Bone marrow aspirate smear.
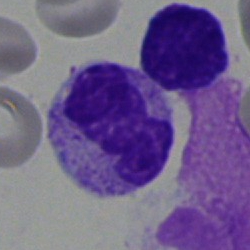

Q: What is shown here?
A: This is a stab cell.